Bone marrow aspirate smear · single-cell crop: 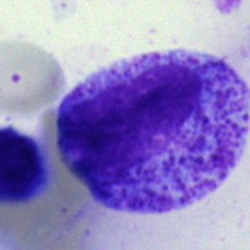
{"cell_type": "promyelocyte", "lineage": "myeloid"}